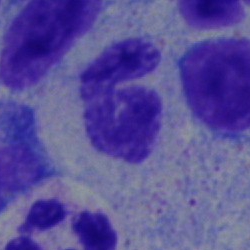 A band neutrophil on a bone marrow smear.